Bone marrow smear
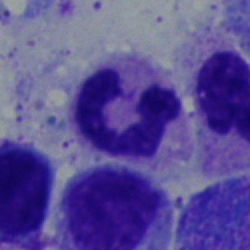Q: What is shown here?
A: Neutrophil (segmented).